Bone marrow smear: 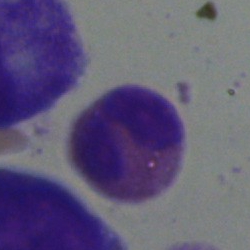Showing an eosinophil.